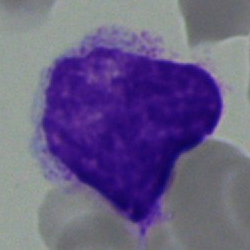
Q: What is shown here?
A: An artifact.